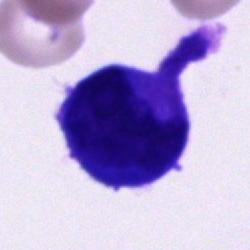

An unidentifiable cell on a bone marrow smear.